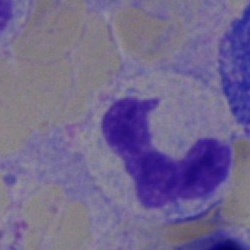Showing a neutrophil (segmented).